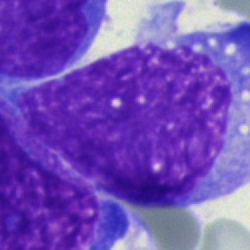

Cell — artefact.